Single-cell crop. Bone marrow smear: 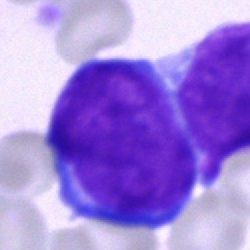Morphology — blast cell.